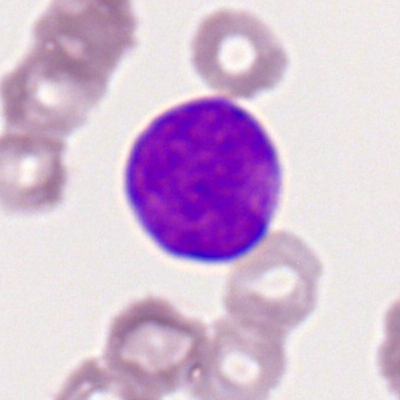

Q: Which cell type is shown here?
A: Myeloblast.